Bone marrow smear.
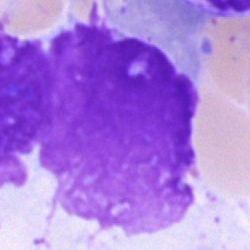 Morphological class — artefact.